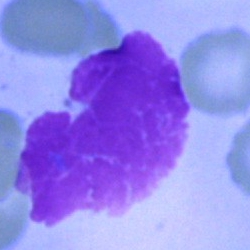 Q: What is shown here?
A: It is an artefact.